Bone marrow smear.
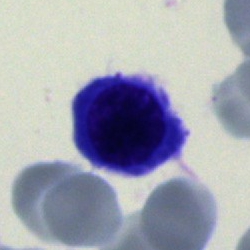Specimen: bone marrow aspirate smear.
Morphological class: unidentifiable cell.